Pappenheim-stained. 40× oil immersion. Bone marrow aspirate smear: 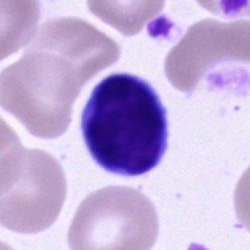Morphological class: lymphocyte.